Bone marrow aspirate smear · brightfield microscopy, 40× oil immersion.
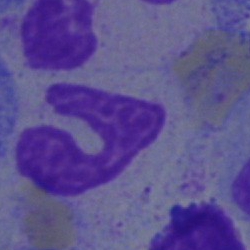

Band-form neutrophil.